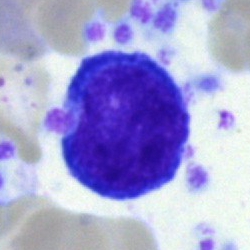

Bone marrow aspirate smear, cell at the center — proerythroblast.